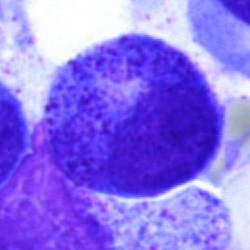

Q: What is the morphological classification of this cell?
A: A progranulocyte.